Bone marrow aspirate smear. Pappenheim-stained:
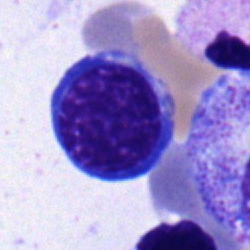
Q: What is the morphological classification of this cell?
A: A nucleated red cell.